Brightfield microscopy, 40× oil immersion; bone marrow aspirate smear.
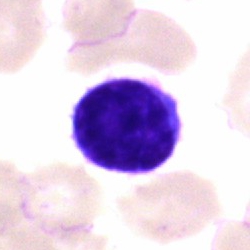Q: What type of cell is this?
A: A lymphocyte.